Bone marrow smear; May-Grünwald-Giemsa stain; image size 250×250 — 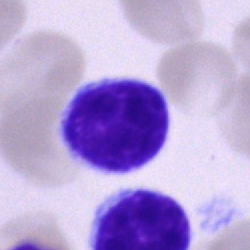
Q: What is shown here?
A: It is a lymphocyte.